May-Grünwald-Giemsa/Pappenheim stain. Bone marrow aspirate smear. 40× oil immersion: 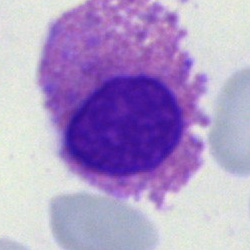

Morphology consistent with an eosinophilic granulocyte.